Bone marrow aspirate smear
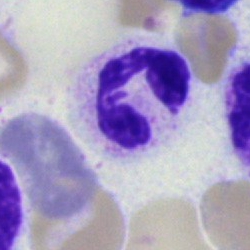Q: What is the morphological classification of this cell?
A: It is a segmented neutrophil.